Bone marrow aspirate smear; 250×250; cell of interest centered in the field:
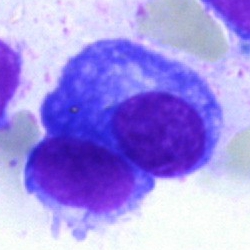Classification — plasma cell.